Bone marrow smear: 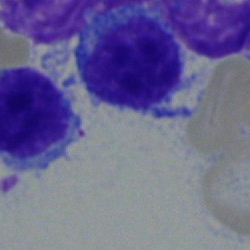
The classification is lymphocyte.